Bone marrow smear: 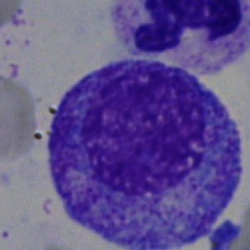

Classification = progranulocyte.